Bone marrow smear:
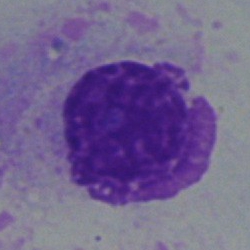 The cell shown is an artifact.